Brightfield, 100× oil-immersion objective · 400 by 400 pixels · peripheral blood smear — 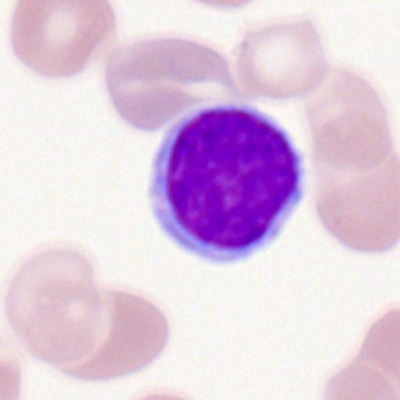 Classification = typical lymphocyte.